Bone marrow aspirate smear · cell of interest centered in the field — 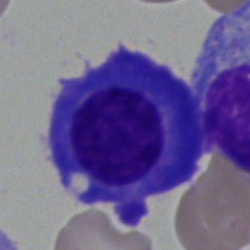Morphological class — plasma cell.